Bone marrow aspirate smear — 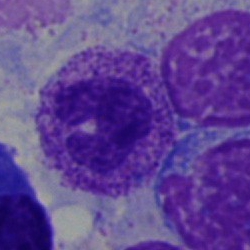 Q: What cell is this?
A: It is a segmented neutrophil.